Cell of interest centered in the field · bone marrow aspirate smear.
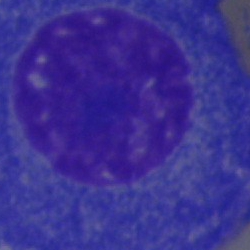Q: Identify the cell.
A: Plasmacyte.